Bone marrow smear · image size 250×250 · cropped around one cell — 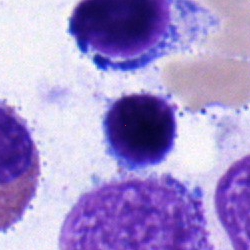

Q: What is the morphological classification of this cell?
A: It is a lymphocyte.